Bone marrow smear
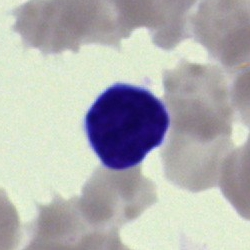 Impression — unidentifiable cell.